Brightfield, 40× oil-immersion objective; bone marrow smear — 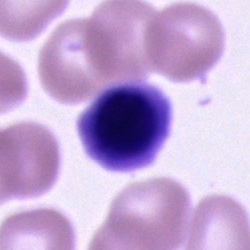Cell — normoblast.